250 by 250 pixels; cropped around one cell; bone marrow smear — 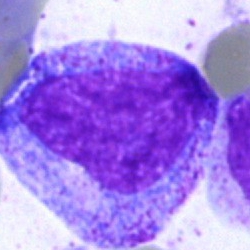

Specimen: bone marrow smear.
Cell: progranulocyte.